May-Grünwald-Giemsa/Pappenheim stain. Bone marrow smear — 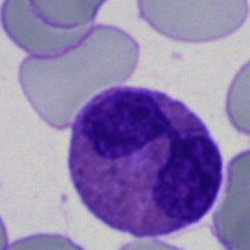

Classification — eosinophil.